Single-cell crop · 250×250 px · bone marrow smear:
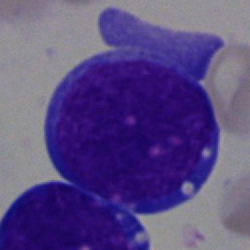
Morphology consistent with a blast.